Bone marrow aspirate smear: 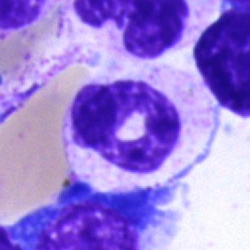 Q: What is shown here?
A: A polymorphonuclear neutrophil.